MGG-stained; bone marrow smear
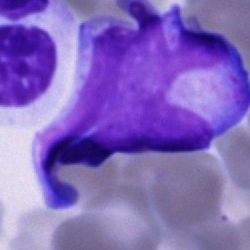 This is an unidentifiable cell.